Brightfield microscopy, 40× oil immersion; bone marrow aspirate smear: 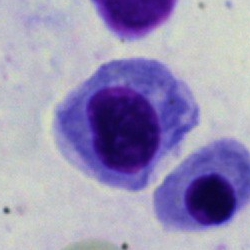Morphology consistent with a nucleated red cell.